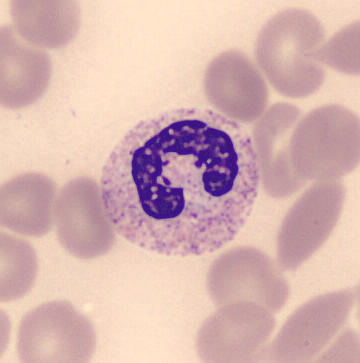
{"cell_type": "segmented neutrophil"}

Preparation: Peripheral blood smear.